Bone marrow smear
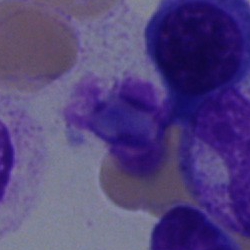Q: What is shown here?
A: An artifact.